Bone marrow smear · brightfield microscopy, 40× oil immersion: 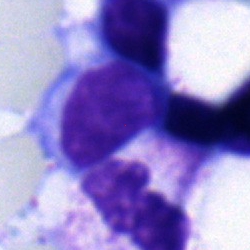

Classification — lymphocyte.